Bone marrow aspirate smear:
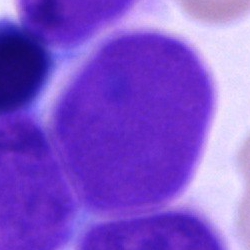Impression — artifact.